Bone marrow aspirate smear:
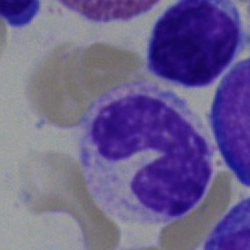 Cell type = neutrophil (segmented).